Bone marrow aspirate smear · Pappenheim-stained.
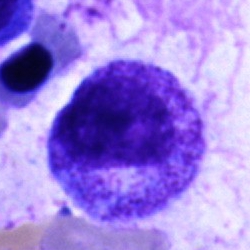
Specimen: bone marrow smear.
Cell: progranulocyte.